Peripheral blood smear: 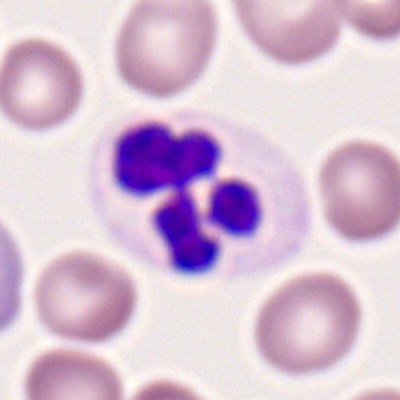

Morphology — segmented neutrophil.